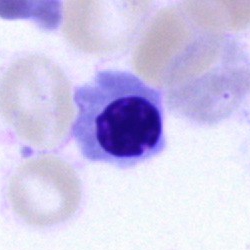

Q: What type of cell is this?
A: This is a nucleated red cell.